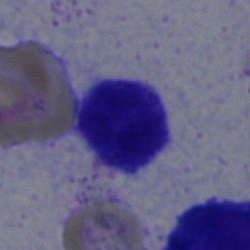 Specimen: bone marrow aspirate smear.
Morphological class: lymphocyte.